Bone marrow smear.
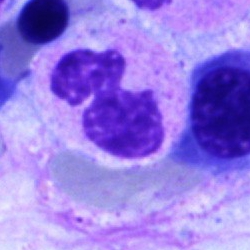Morphological class: neutrophil (segmented).